Cropped around one cell; bone marrow aspirate smear.
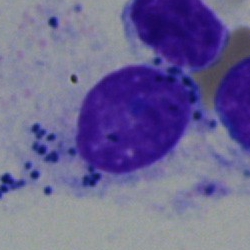

Classification — lymphocyte.